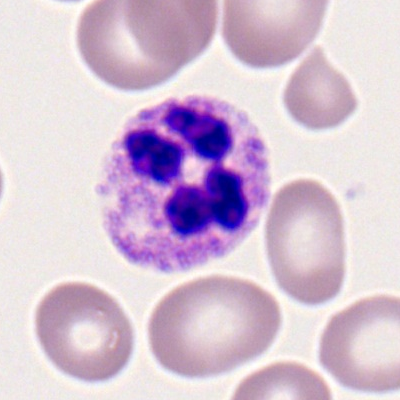
Morphological class = neutrophil (segmented).